Bone marrow smear
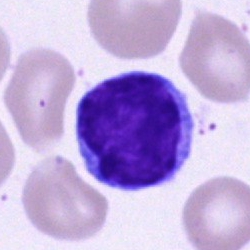
The classification is lymphocyte.